Bone marrow aspirate smear. MGG-stained: 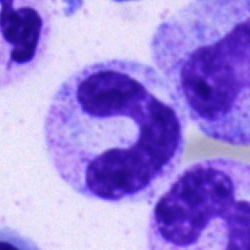

Classification — neutrophil (band).